Bone marrow smear: 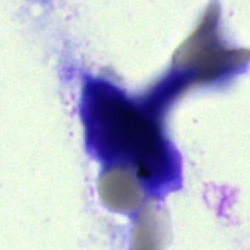

{"cell_type": "artefact"}